Bone marrow aspirate smear: 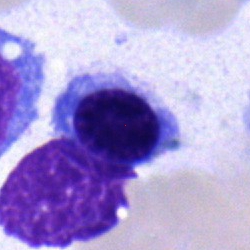 Specimen: bone marrow smear.
Classification: nucleated red cell.
Lineage: erythroid.